250 by 250 pixels · brightfield microscopy, 40× oil immersion · bone marrow aspirate smear
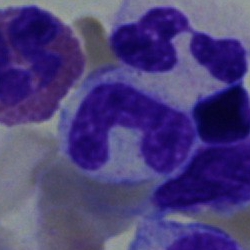

Showing a stab cell.